Bone marrow aspirate smear.
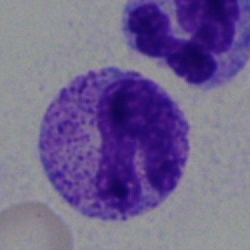
Segmented neutrophil.